250×250 · bone marrow aspirate smear: 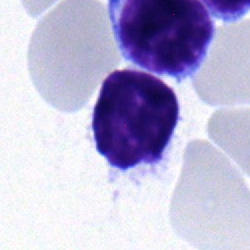

Lymphocyte.